40× objective, oil immersion; bone marrow aspirate smear; cell of interest centered in the field
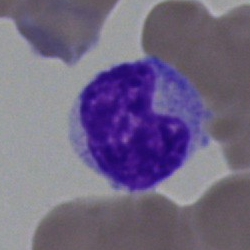
Morphology consistent with a metamyelocyte.